Bone marrow aspirate smear
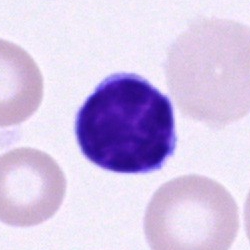A lymphocyte.